Cropped around one cell; bone marrow aspirate smear: 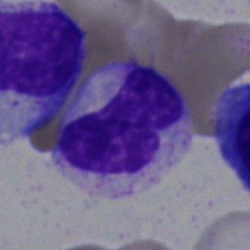

Morphological class — stab cell.